250×250 · bone marrow aspirate smear
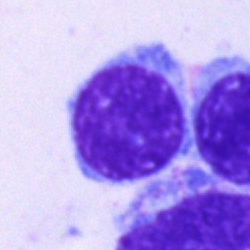

Cell type: lymphocyte.